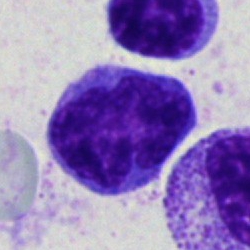

{"cell_type": "monocyte", "lineage": "myeloid"}